Bone marrow smear — 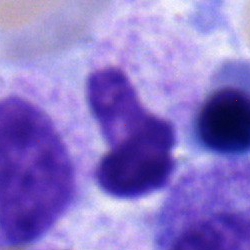

Stab cell.